Bone marrow aspirate smear. May-Grünwald-Giemsa/Pappenheim stain. 250 by 250 pixels.
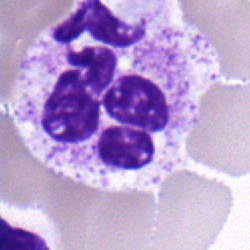 Morphological class — polymorphonuclear neutrophil.